250 by 250 pixels. Bone marrow aspirate smear:
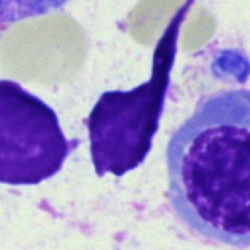Specimen: bone marrow smear.
Cell type: artefact.